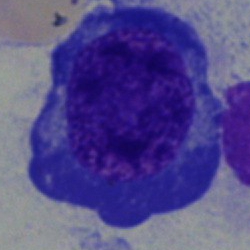 A pronormoblast.